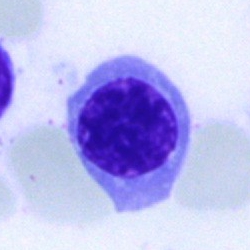

Q: What is shown here?
A: This is an erythroblast.